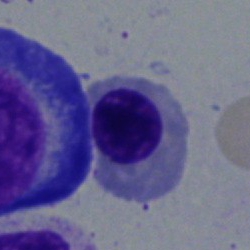

Bone marrow aspirate smear, cell at the center — erythroblast.